May-Grünwald-Giemsa/Pappenheim stain; bone marrow smear; 250×250 — 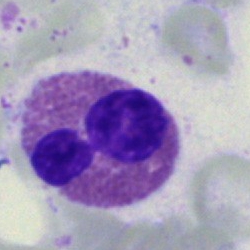
Morphology — eosinophilic granulocyte.